Bone marrow aspirate smear
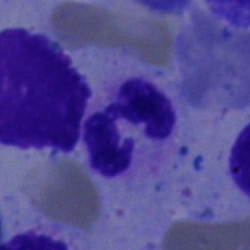
Cell at the center identified as a segmented neutrophil.